Cropped around one cell · bone marrow aspirate smear:
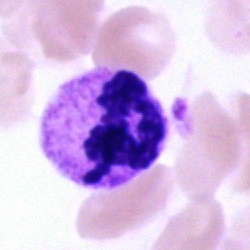

Q: Which cell type is shown here?
A: Neutrophil (segmented).